May-Grünwald-Giemsa stain; field centered on one cell; bone marrow smear — 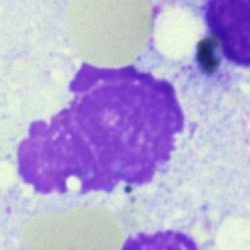
Specimen: bone marrow smear.
Classification: artefact.